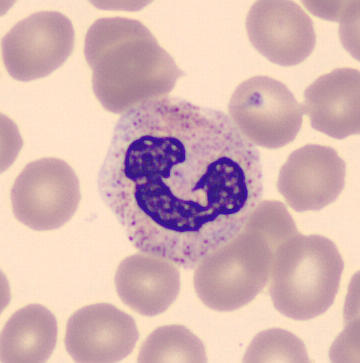

Morphological class: polymorphonuclear neutrophil.